Bone marrow smear.
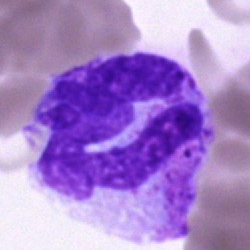Monocyte.